May-Grünwald-Giemsa stain · bone marrow aspirate smear · cropped around one cell:
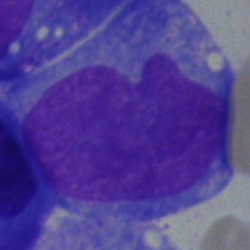 A blast cell.